Bone marrow aspirate smear:
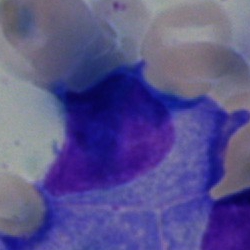 Morphology → plasmacyte.